Bone marrow aspirate smear. 250×250 px — 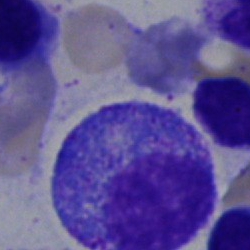

Morphology consistent with a promyelocyte.